Peripheral blood film — 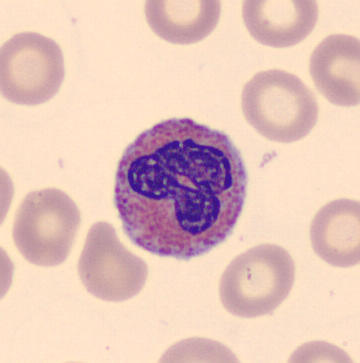The classification is eosinophilic granulocyte.